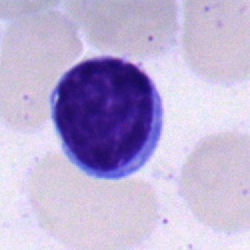Morphological class — lymphocyte.